Image size 250×250; bone marrow aspirate smear: 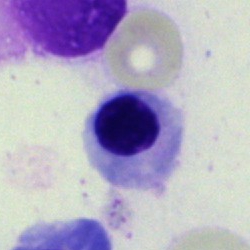

Q: What cell is this?
A: A nucleated red cell.